Peripheral blood film — 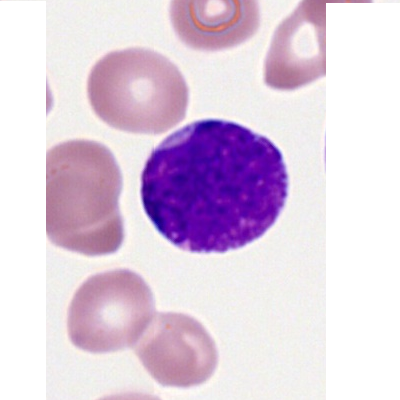

Q: What is the morphological classification of this cell?
A: This is a myeloid blast.